Bone marrow smear: 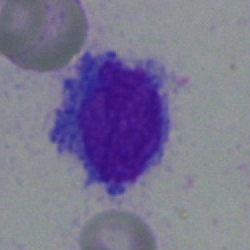The cell shown is a lymphocyte.